Bone marrow smear
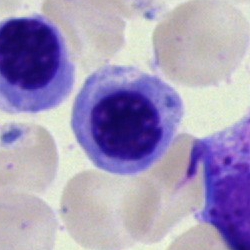

Morphological class: normoblast.